Bone marrow aspirate smear.
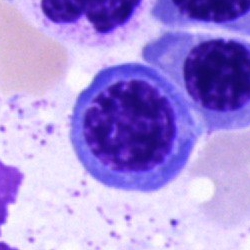 Q: What type of cell is this?
A: Nucleated red blood cell.